May-Grünwald-Giemsa stain; 40× oil immersion; bone marrow aspirate smear.
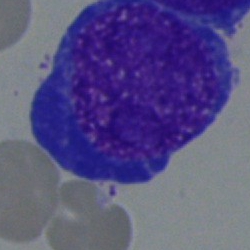 Morphology — proerythroblast.